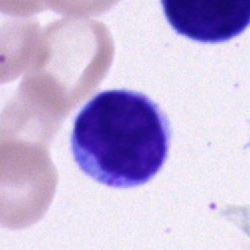A lymphocyte on a bone marrow smear.